40× objective, oil immersion. Bone marrow aspirate smear: 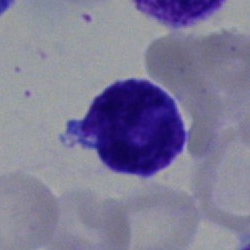

Cell at the center identified as a lymphocyte.